Cropped around one cell; bone marrow aspirate smear; Pappenheim-stained
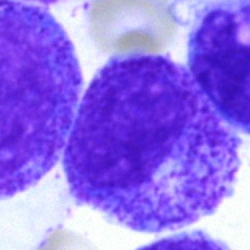

The cell shown is a promyelocyte.